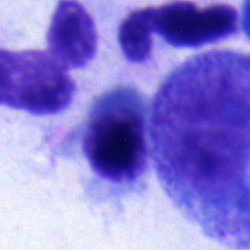

Showing a normoblast.